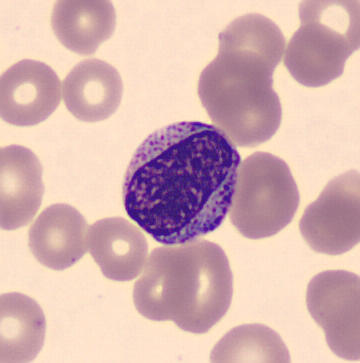
Cell — myelocyte.